Bone marrow aspirate smear — 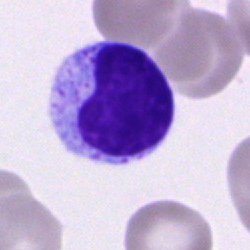 The cell shown is a lymphocyte.